Bone marrow smear; 40× oil immersion; image size 250×250 — 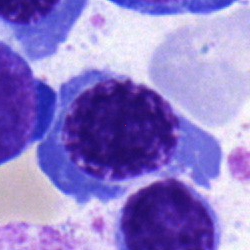 Cell type: nucleated red blood cell.